Bone marrow aspirate smear — 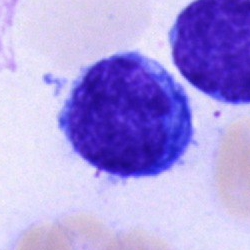

Morphological class: lymphocyte.